Bone marrow smear — 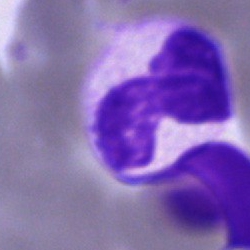 Q: Which cell type is shown here?
A: Polymorphonuclear neutrophil.